M8 digital microscope (Precipoint), 100× oil immersion · peripheral blood smear — 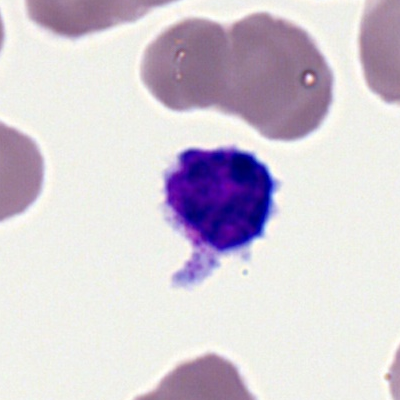The classification is typical lymphocyte.